Bone marrow aspirate smear.
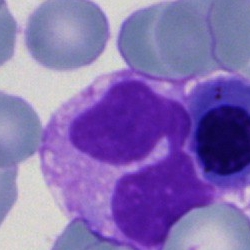 Morphology consistent with a neutrophil (segmented).